May-Grünwald-Giemsa stain. 40× objective, oil immersion. Bone marrow smear: 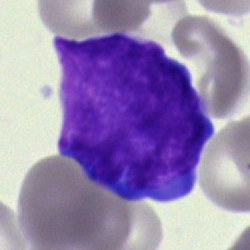

Specimen: bone marrow aspirate smear.
Cell type: blast cell.